Bone marrow smear · 250 by 250 pixels:
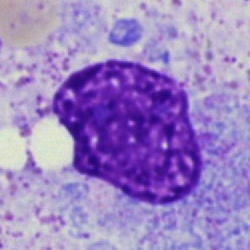 The morphological class is artifact.